Peripheral blood film
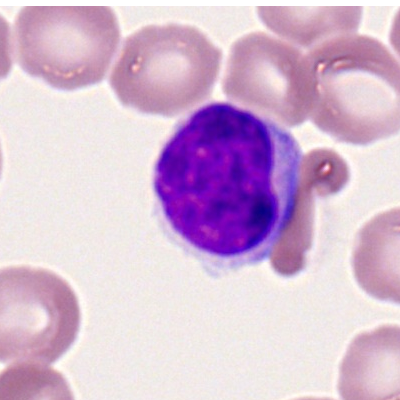

Morphological class: typical lymphocyte.